Bone marrow aspirate smear
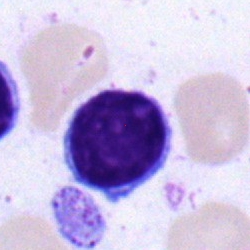Q: Which cell type is shown here?
A: A lymphocyte.